Bone marrow smear:
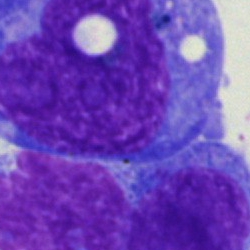
Impression → blast.